Bone marrow aspirate smear — 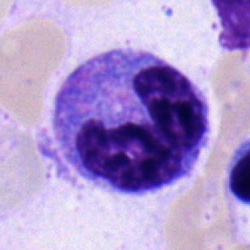

This is a monocyte.